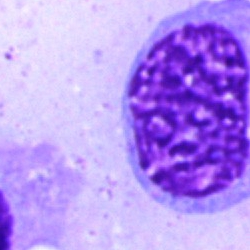 An artifact on a bone marrow smear.